Bone marrow aspirate smear.
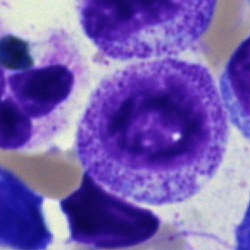

Morphological class = myelocyte.